Bone marrow aspirate smear; 40× oil immersion: 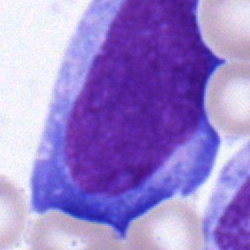Cell type = blast.